Bone marrow smear: 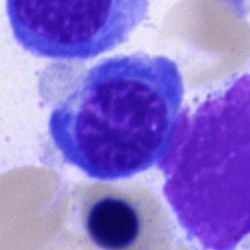
Specimen: bone marrow aspirate smear.
Cell: normoblast.
Lineage: erythroid.